Bone marrow smear.
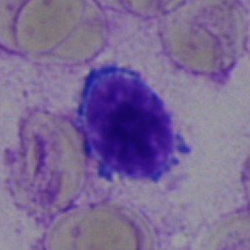Q: Which cell type is shown here?
A: A lymphocyte.